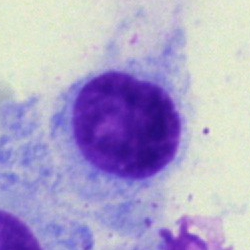
Bone marrow aspirate smear, cell at the center — hairy cell.